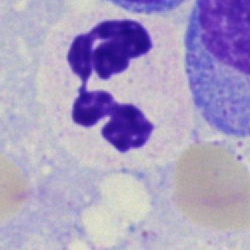
The classification is neutrophil (segmented).